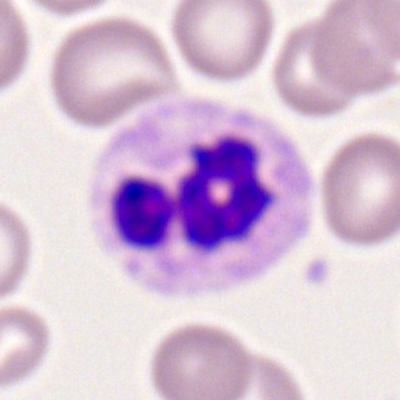 Showing a segmented neutrophil.